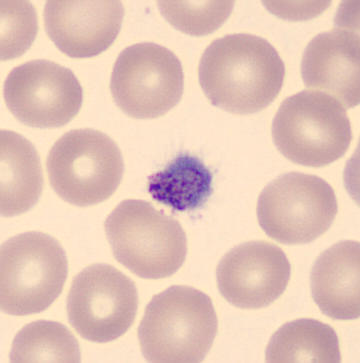Morphology consistent with a platelet.